Bone marrow smear.
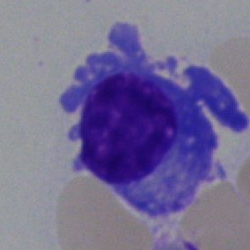
{"cell_type": "plasma cell"}